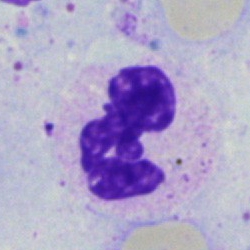Classification = neutrophil (segmented).